Bone marrow aspirate smear · 250×250: 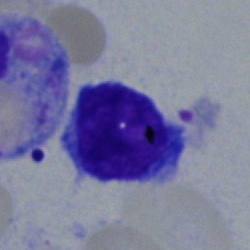 Classification: lymphocyte.